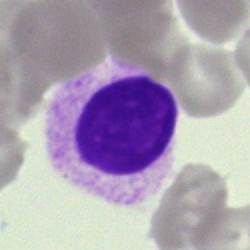 Morphological class: artefact.